Cropped around one cell. Peripheral blood smear:
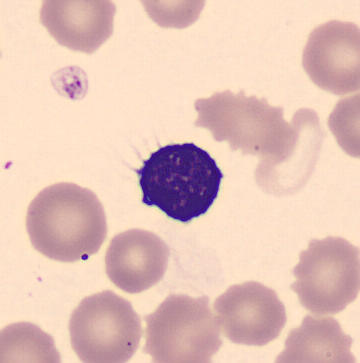Morphological class — lymphocyte.